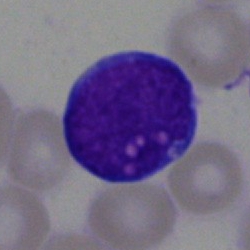
Morphology — blast cell.